Brightfield, 40× oil-immersion objective; bone marrow aspirate smear.
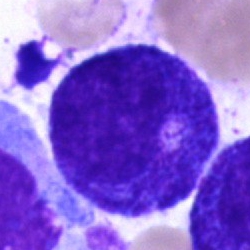Q: Identify the cell.
A: This is a progranulocyte.